Bone marrow aspirate smear. Field centered on one cell
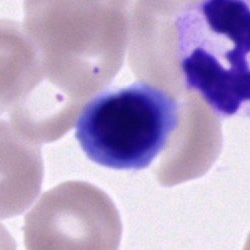

The cell is nucleated red cell.